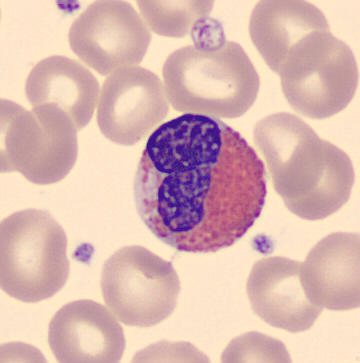

Acquisition: Peripheral blood smear. Morphology → eosinophilic granulocyte.